Peripheral blood film · field centered on one cell:
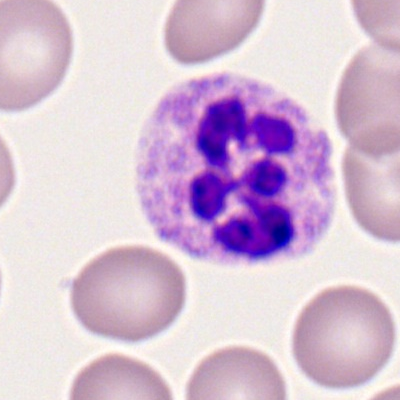 Specimen: peripheral blood smear.
Cell type: segmented neutrophil.
Lineage: myeloid.